Bone marrow aspirate smear
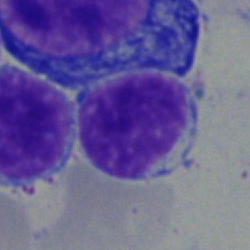 Cell at the center identified as a lymphocyte.